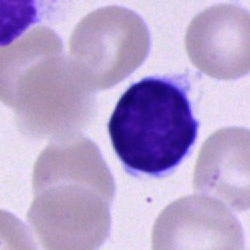
{"cell_type": "lymphocyte", "lineage": "lymphoid"}